Image size 250×250; bone marrow aspirate smear: 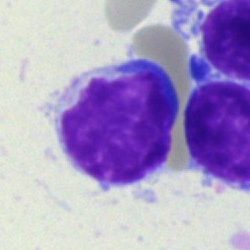The morphological class is lymphocyte.